40× objective, oil immersion. Bone marrow smear.
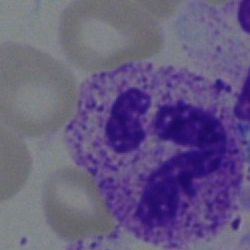 Classification = segmented neutrophil.